Bone marrow smear; 40× oil immersion.
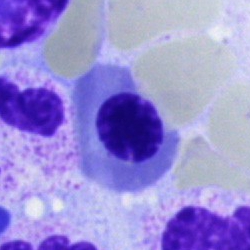

Q: Which cell type is shown here?
A: Nucleated red blood cell.